Bone marrow smear; brightfield microscopy, 40× oil immersion; 250×250 px:
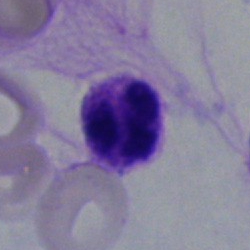 A segmented neutrophil.